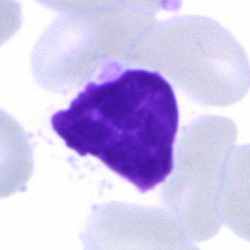
The cell is artifact.